250×250. Bone marrow aspirate smear
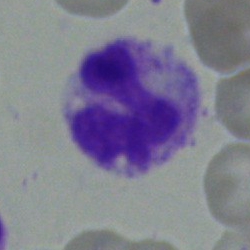 Morphological class — polymorphonuclear neutrophil.